Bone marrow aspirate smear: 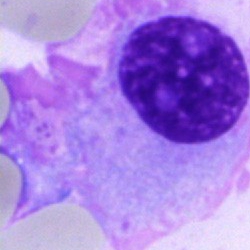 A plasmacyte.